Pappenheim-stained. Bone marrow aspirate smear. 40× objective, oil immersion — 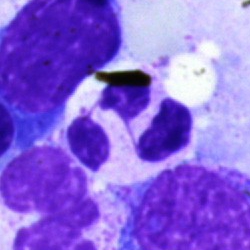 Cell at the center identified as a segmented neutrophil.